Bone marrow aspirate smear. 250×250 px.
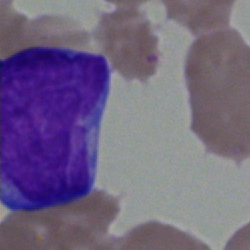
Q: What is the morphological classification of this cell?
A: This is a blast cell.